Bone marrow aspirate smear; single-cell crop — 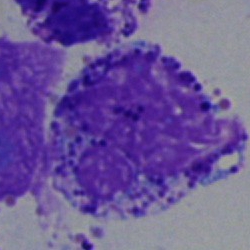

Impression → basophilic granulocyte.